Bone marrow smear: 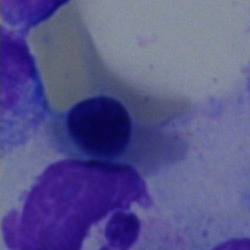Q: What is the morphological classification of this cell?
A: Nucleated red cell.